Bone marrow smear.
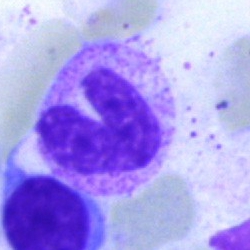

Impression — band-form neutrophil.